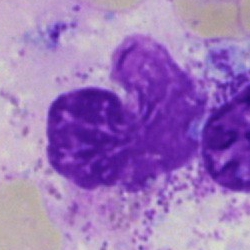 Morphology — artefact.